Bone marrow aspirate smear. 250 by 250 pixels. Cropped around one cell.
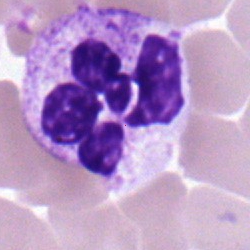 Q: What is the morphological classification of this cell?
A: It is a segmented neutrophil.